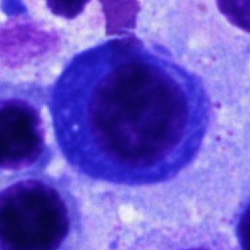
The cell is plasma cell.